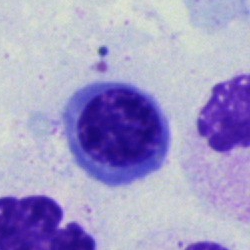Q: What type of cell is this?
A: An erythroblast.